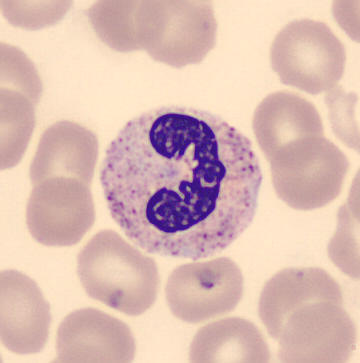 Specimen: peripheral blood smear.
Cell: neutrophil (segmented).